Bone marrow smear
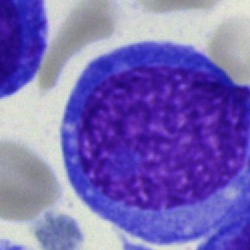
Showing a blast.